Bone marrow aspirate smear; brightfield microscopy, 40× oil immersion.
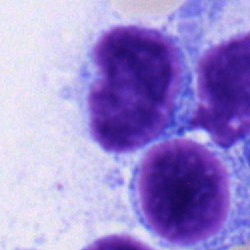

Showing a lymphocyte.